Image size 250×250. Bone marrow aspirate smear.
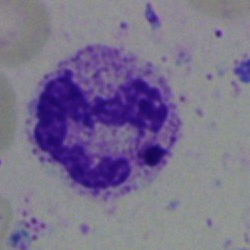Q: Which cell type is shown here?
A: This is a polymorphonuclear neutrophil.